Bone marrow smear — 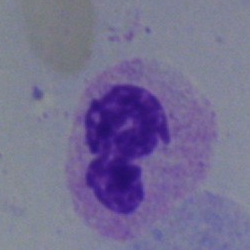 Q: What is shown here?
A: It is a neutrophil (segmented).